Bone marrow aspirate smear: 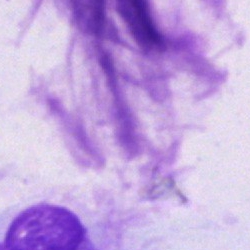 Q: What is shown here?
A: This is an artefact.